Bone marrow smear.
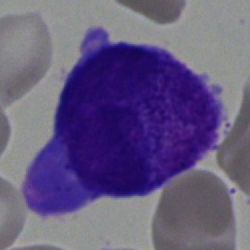

This is a blast.